Bone marrow smear · May-Grünwald-Giemsa/Pappenheim stain — 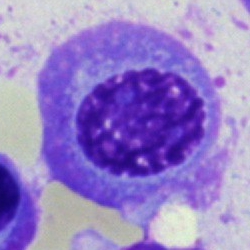
Showing a plasmacyte.